Bone marrow smear — 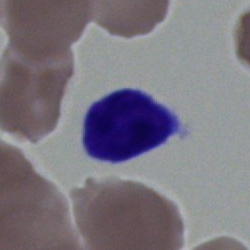

Showing a lymphocyte.